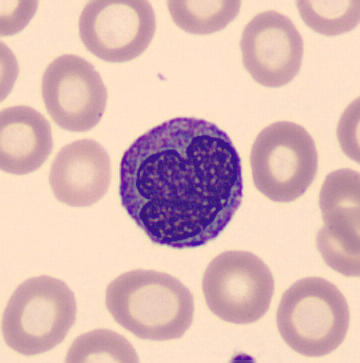
Acquisition: Peripheral blood smear. Automated cell imaging (CellaVision DM96). Single-cell crop.

Q: What is the morphological classification of this cell?
A: A monocyte.